Bone marrow smear; cropped around one cell
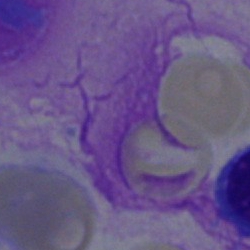 Morphology consistent with an artifact.